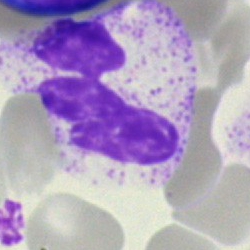
Impression — polymorphonuclear neutrophil.